Bone marrow aspirate smear · 250×250 px.
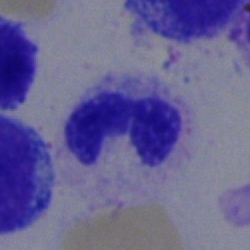

Q: What type of cell is this?
A: This is a band neutrophil.